Bone marrow smear — 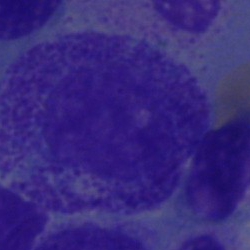 {"cell_type": "myelocyte", "lineage": "myeloid"}